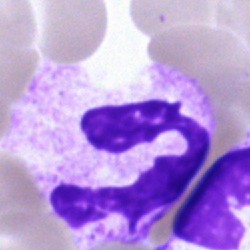 Cell type = artifact.